Bone marrow smear — 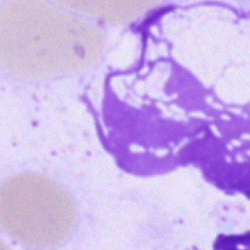 An artefact.